Bone marrow aspirate smear.
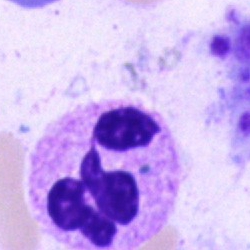 Classification = polymorphonuclear neutrophil.